Bone marrow aspirate smear; cropped around one cell; brightfield, 40× oil-immersion objective:
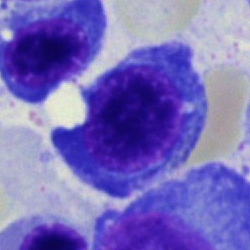Q: What type of cell is this?
A: Erythroblast.